Bone marrow aspirate smear: 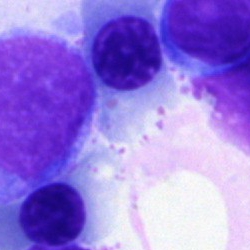

The cell is artefact.